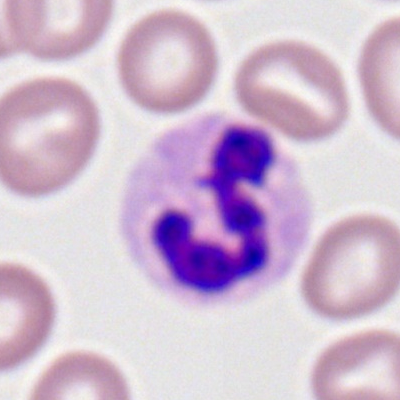Specimen: peripheral blood film.
Morphological class: segmented neutrophil.